Bone marrow aspirate smear:
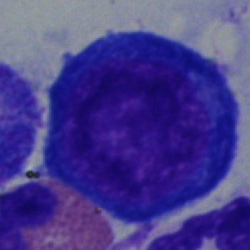

This is a pronormoblast.